Image size 250×250 · bone marrow aspirate smear · May-Grünwald-Giemsa/Pappenheim stain
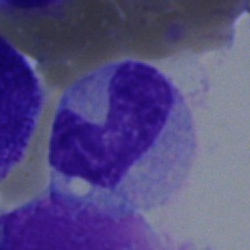

Band neutrophil.